Bone marrow smear · Pappenheim-stained — 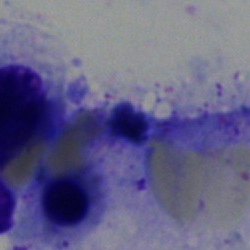

Morphological class — artifact.